Bone marrow aspirate smear:
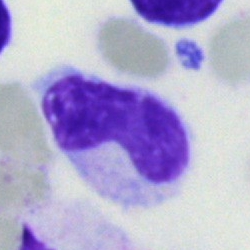 A neutrophil (band).